Bone marrow smear.
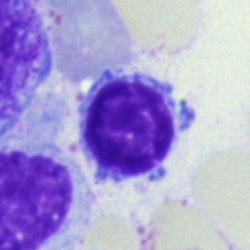
This is a lymphocyte.